Bone marrow smear: 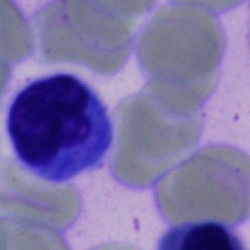 Specimen: bone marrow smear.
Cell: lymphocyte.
Lineage: lymphoid.